Bone marrow aspirate smear
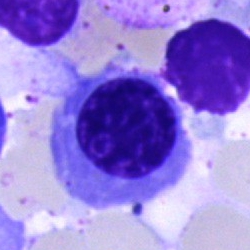

Showing an erythroblast.